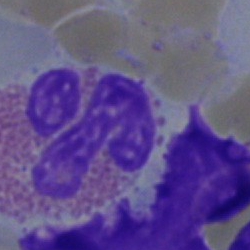
The cell shown is an eosinophilic granulocyte.